Pappenheim-stained; bone marrow aspirate smear; brightfield, 40× oil-immersion objective
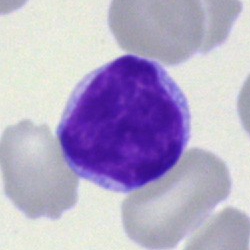 Classification — lymphocyte.